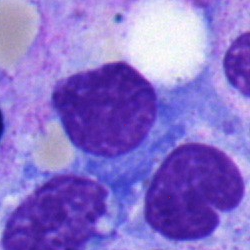 Impression — plasmacyte.